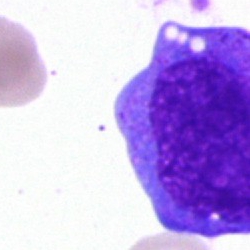 Impression — blast.